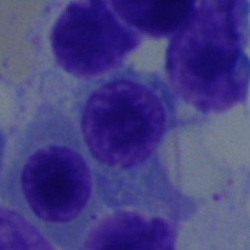

Q: Identify the cell.
A: A nucleated red blood cell.